Bone marrow aspirate smear. Brightfield, 40× oil-immersion objective
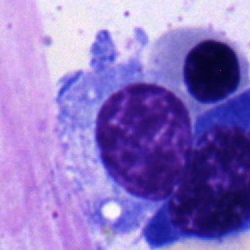 Specimen: bone marrow smear.
Morphological class: plasma cell.
Lineage: lymphoid.